Peripheral blood film — 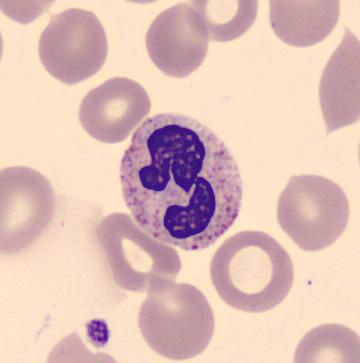 Cell at the center identified as a neutrophil (segmented).